Bone marrow smear:
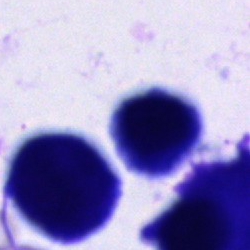
An unidentifiable cell.